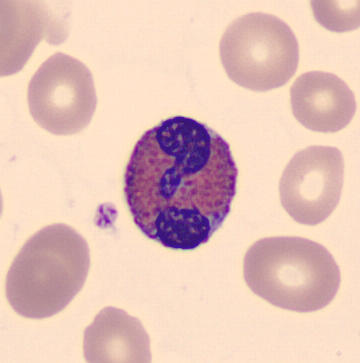
Cell at the center identified as an eosinophil.
Image: Peripheral blood film; CellaVision DM96; MGG stain.